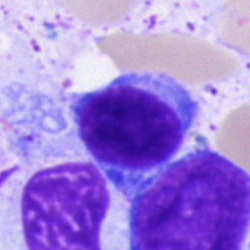

{"cell_type": "lymphocyte"}